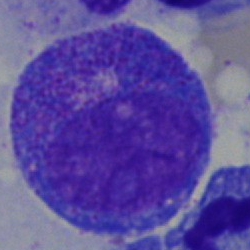
The cell is progranulocyte.